Bone marrow smear:
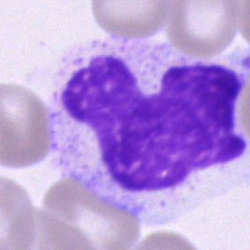
Morphology consistent with an unidentifiable cell.